Bone marrow smear:
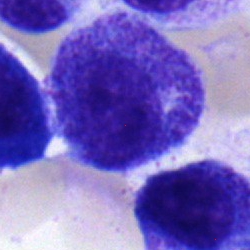Showing a myelocyte.